Bone marrow aspirate smear.
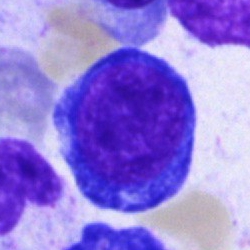
{"cell_type": "nucleated red cell", "lineage": "erythroid"}